Bone marrow smear · field centered on one cell
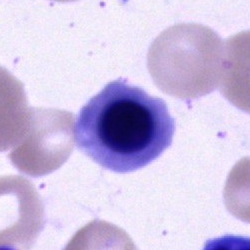

Classification = normoblast.